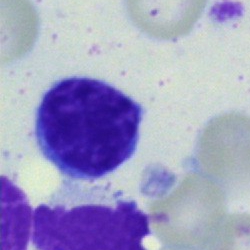
Morphological class = lymphocyte.